250 by 250 pixels · bone marrow aspirate smear — 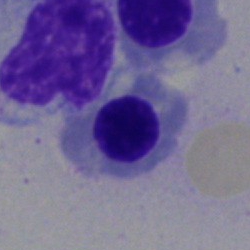This is a nucleated red cell.